Cell of interest centered in the field · bone marrow aspirate smear — 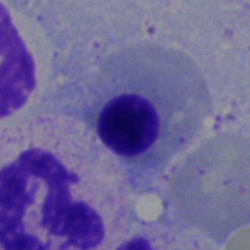 Cell at the center identified as an erythroblast.